Bone marrow smear
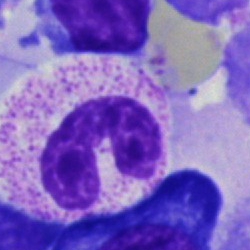

Specimen: bone marrow aspirate smear.
Classification: neutrophil (band).